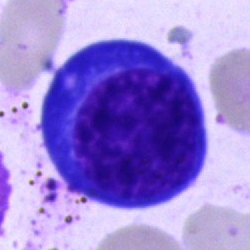 Q: What type of cell is this?
A: Normoblast.